Bone marrow smear; May-Grünwald-Giemsa stain.
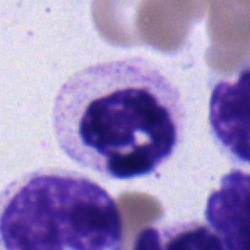
Classification — neutrophil (segmented).